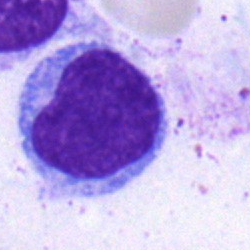Q: Which cell type is shown here?
A: Lymphocyte.